Bone marrow aspirate smear:
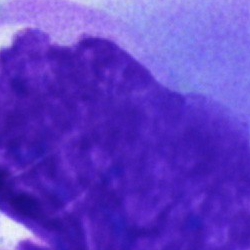

{"cell_type": "artefact"}